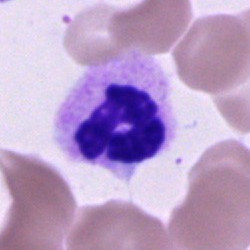 Bone marrow aspirate smear, cell at the center — polymorphonuclear neutrophil.